Bone marrow aspirate smear:
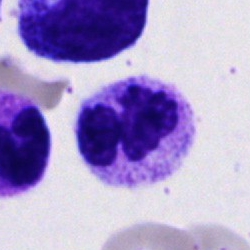
Q: Which cell type is shown here?
A: A polymorphonuclear neutrophil.